Pappenheim-stained; bone marrow aspirate smear: 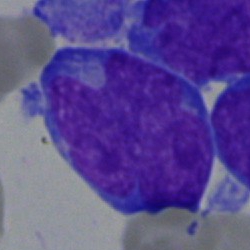
Morphology — blast.